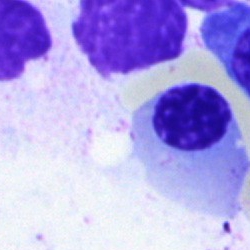 A nucleated red cell.